Bone marrow aspirate smear · MGG-stained · 250×250 px.
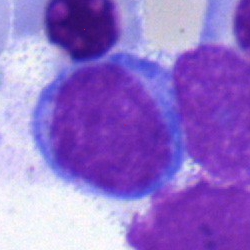A lymphocyte.